Peripheral blood film: 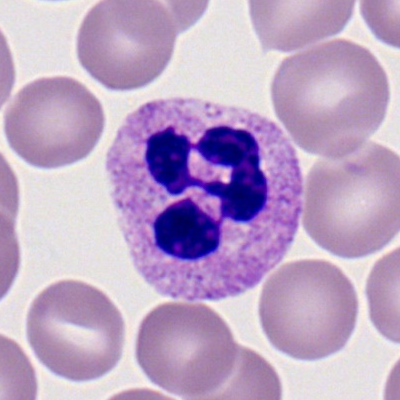Specimen: peripheral blood film.
Cell type: segmented neutrophil.